Bone marrow aspirate smear.
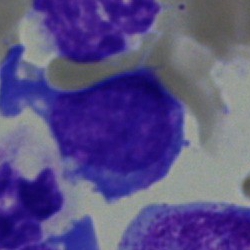 Blast.